Peripheral blood smear.
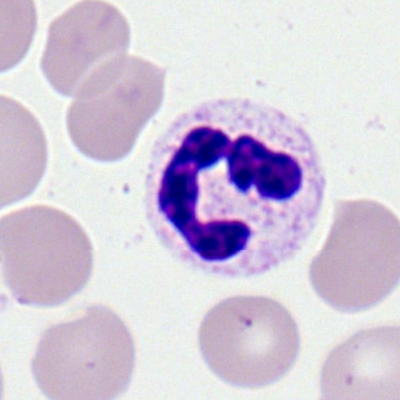
Morphology consistent with a segmented neutrophil.